Bone marrow smear:
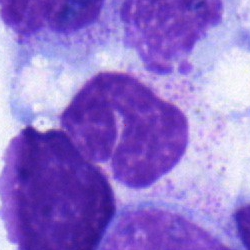

Morphology consistent with a band neutrophil.